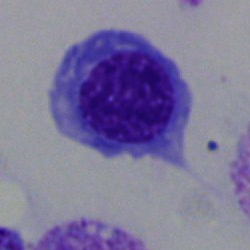
Single-cell crop from a bone marrow smear: erythroblast.